Bone marrow aspirate smear — 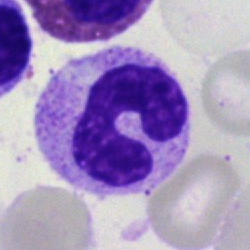 Classification: band neutrophil.